Bone marrow aspirate smear: 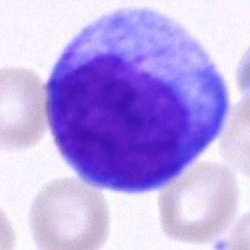{"cell_type": "progranulocyte", "lineage": "myeloid"}